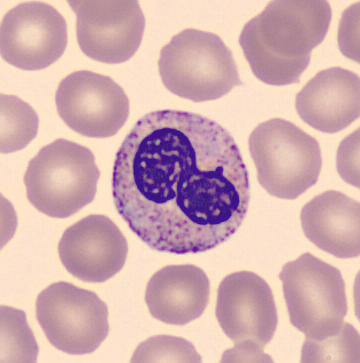Cell type = band neutrophil.